Single-cell crop · bone marrow smear — 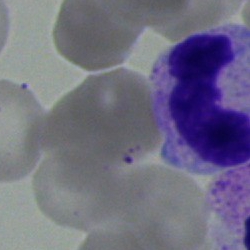Cell type — neutrophil (segmented).